Cropped around one cell · bone marrow smear
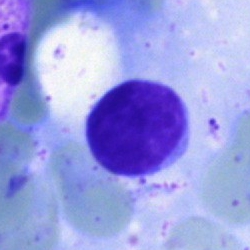 Specimen: bone marrow smear.
Cell: lymphocyte.